250×250 px; bone marrow smear.
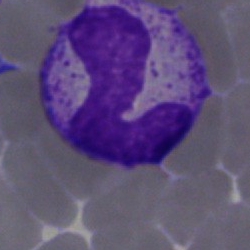Classification — neutrophil (band).